Bone marrow aspirate smear: 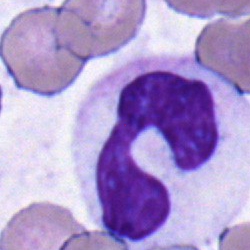 Specimen: bone marrow smear.
Cell type: polymorphonuclear neutrophil.
Lineage: myeloid.